Peripheral blood smear.
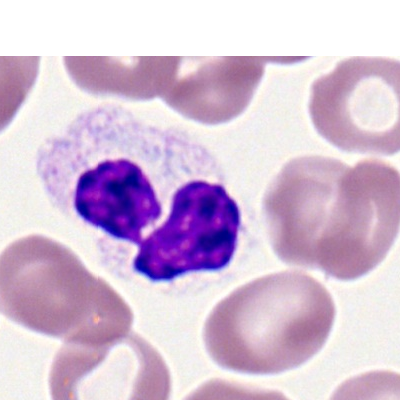

Specimen: peripheral blood smear.
Morphological class: neutrophil (segmented).
Lineage: myeloid.